Pappenheim-stained; bone marrow aspirate smear: 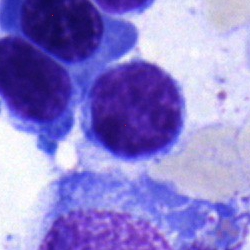

Lymphocyte.